May-Grünwald-Giemsa stain; image size 250×250; bone marrow smear — 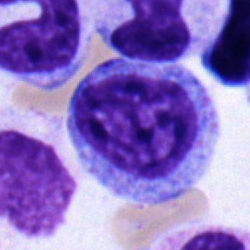
Classification — myelocyte.